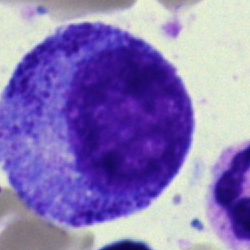

Morphology — progranulocyte.